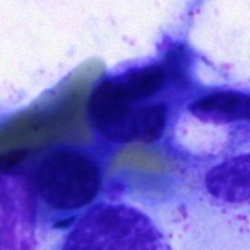
Artifact.